Pappenheim-stained. Bone marrow aspirate smear — 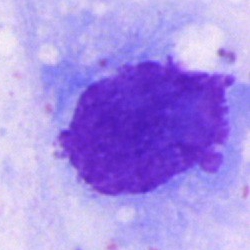
Cell = artefact.